May-Grünwald-Giemsa stain. 40× oil immersion. Bone marrow smear: 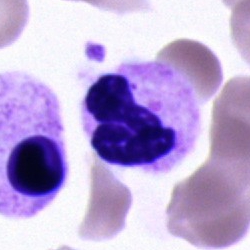Specimen: bone marrow smear.
Cell: segmented neutrophil.
Lineage: myeloid.